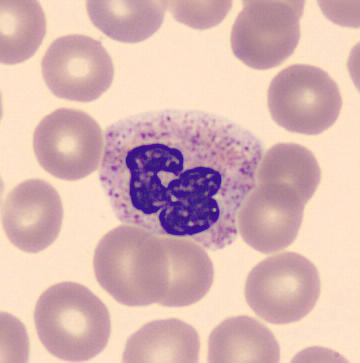 Cell type — segmented neutrophil.

Acquisition: Peripheral blood film.